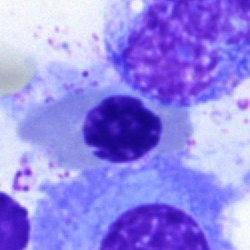 Showing a nucleated red cell.